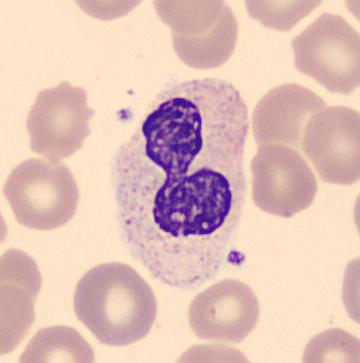Morphological class: segmented neutrophil.
Peripheral blood film.